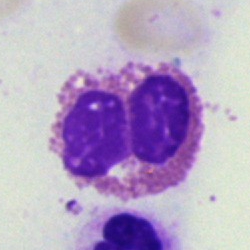 Q: Identify the cell.
A: This is an eosinophil.